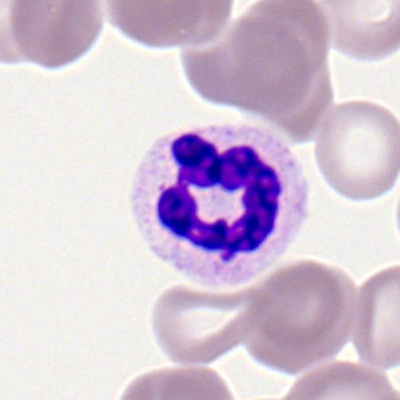Specimen: peripheral blood film.
Morphological class: polymorphonuclear neutrophil.